Bone marrow aspirate smear: 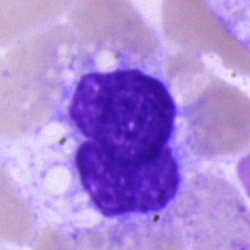
Classification: artifact.